Bone marrow aspirate smear.
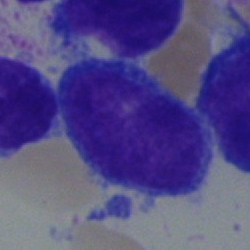 Specimen: bone marrow smear.
Classification: blast cell.